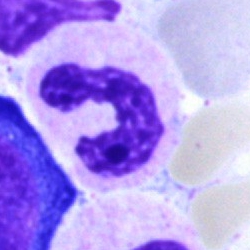 Q: Which cell type is shown here?
A: Neutrophil (segmented).